Bone marrow smear. Single-cell crop
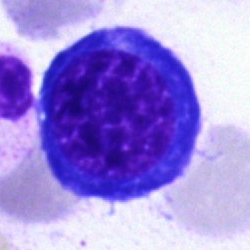Classification = nucleated red blood cell.